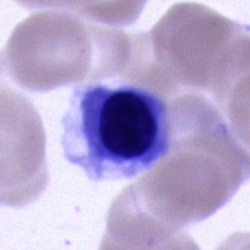A nucleated red cell on a bone marrow smear.